Bone marrow smear; brightfield, 40× oil-immersion objective.
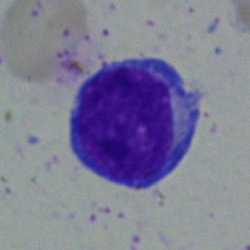
This is a lymphocyte.